Bone marrow smear. May-Grünwald-Giemsa stain: 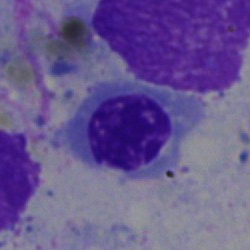Showing a nucleated red cell.